Bone marrow smear
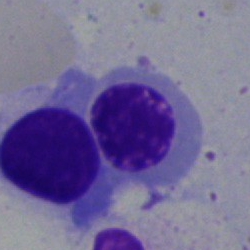
Erythroblast.